Peripheral blood film — 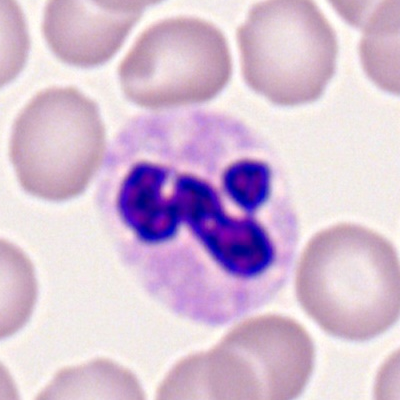 Showing a polymorphonuclear neutrophil.